Peripheral blood film · May-Grünwald-Giemsa-stained — 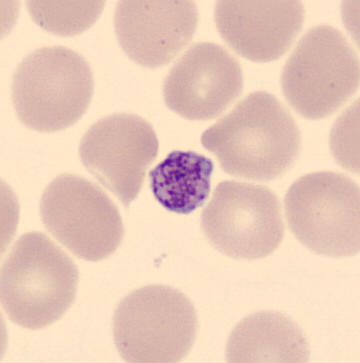

Impression — thrombocyte.